Single-cell crop; brightfield microscopy, 40× oil immersion; bone marrow aspirate smear — 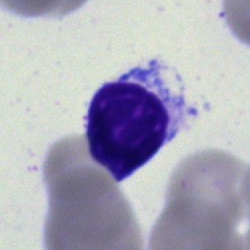Showing a lymphocyte.